Bone marrow aspirate smear · 40× oil immersion.
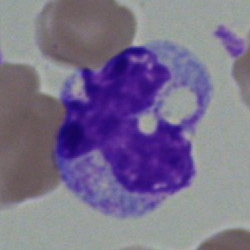

A monocyte.